Bone marrow aspirate smear; MGG-stained; cell of interest centered in the field: 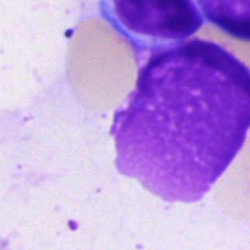Cell — artefact.